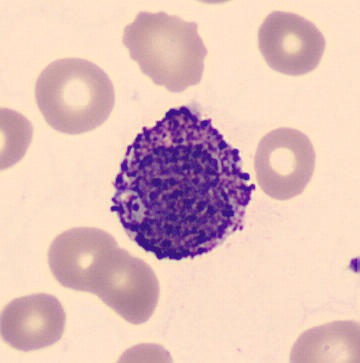Peripheral blood film, cell at the center — basophil.